Bone marrow aspirate smear. MGG-stained:
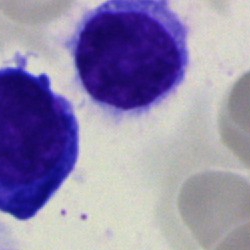

Morphological class = artefact.